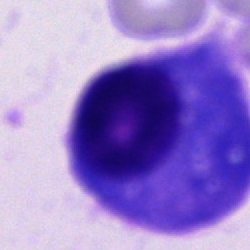 Impression — other cell.